Single-cell crop · bone marrow aspirate smear — 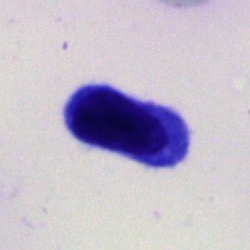
Q: What is shown here?
A: This is an unidentifiable cell.